Brightfield, 100× oil-immersion objective. Peripheral blood smear — 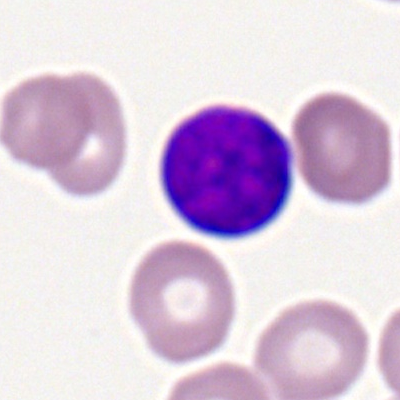 Q: What is the morphological classification of this cell?
A: A lymphocyte.